Bone marrow aspirate smear: 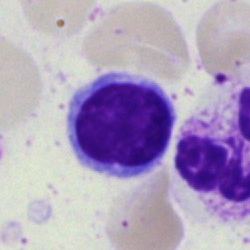 A lymphocyte.